40× oil immersion · bone marrow aspirate smear · May-Grünwald-Giemsa/Pappenheim stain.
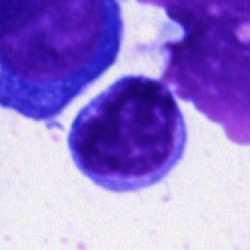 Q: Which cell type is shown here?
A: Lymphocyte.